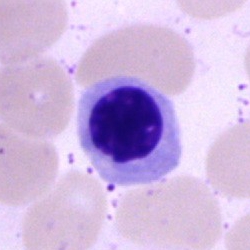
A nucleated red blood cell.